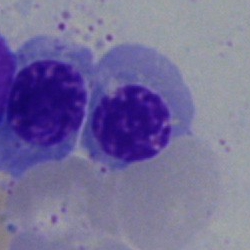 Impression → erythroblast.